Bone marrow aspirate smear; field centered on one cell
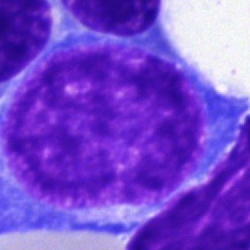

Q: What type of cell is this?
A: This is a blast.